Bone marrow smear; Pappenheim-stained: 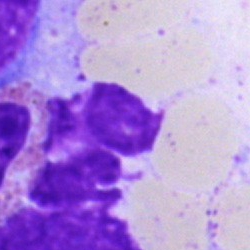

Morphology → artefact.